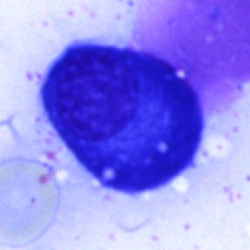 Impression → plasmacyte.